Image size 250×250 · bone marrow aspirate smear: 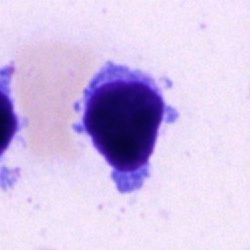
Specimen: bone marrow smear.
Cell: lymphocyte.